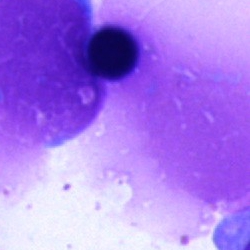 Bone marrow aspirate smear, cell at the center — artifact.